Bone marrow smear · May-Grünwald-Giemsa stain
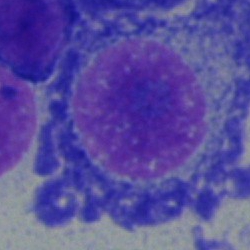

Morphology consistent with a plasma cell.